Peripheral blood film. CellaVision DM96 — 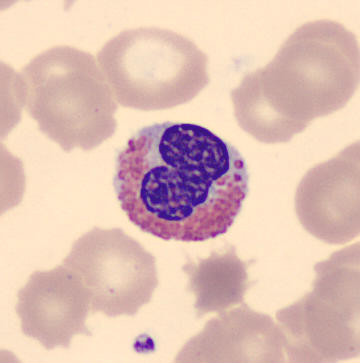Morphology → eosinophil.